Bone marrow smear
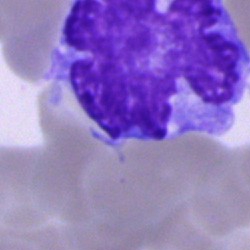Q: What cell is this?
A: Monocyte.